Bone marrow aspirate smear.
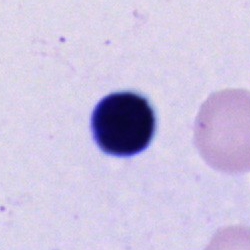

Unidentifiable cell.